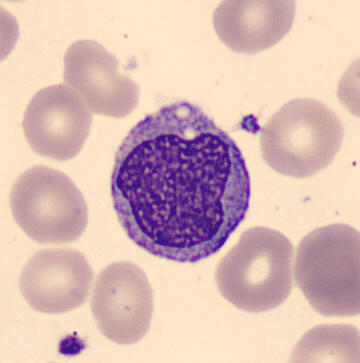

Cell type: monocyte.